Bone marrow smear
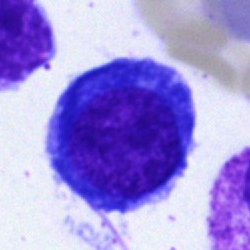

Morphological class — erythroblast.